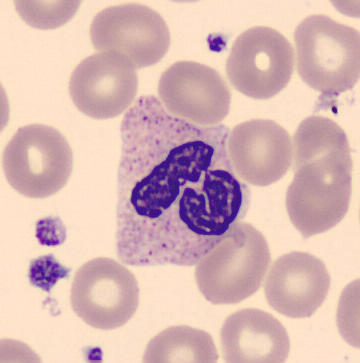 Image: 360×363 px; imaged on a CellaVision DM96 analyser; peripheral blood film.
{"cell_type": "segmented neutrophil", "lineage": "myeloid"}